Single-cell crop · bone marrow aspirate smear · 40× objective, oil immersion — 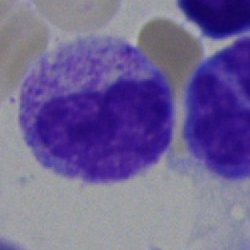

Classification = metamyelocyte.